Brightfield microscopy, 40× oil immersion. Bone marrow aspirate smear — 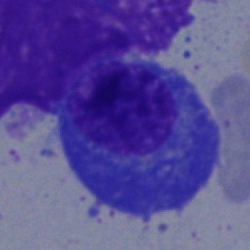 Morphology → plasmacyte.